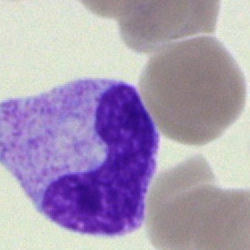
Showing a band-form neutrophil.